Single-cell crop. Bone marrow aspirate smear:
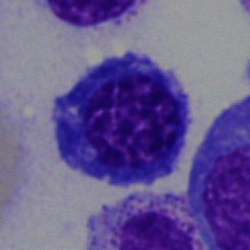

Morphological class — normoblast.